Bone marrow aspirate smear
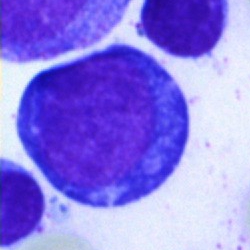Classification: normoblast.